Bone marrow aspirate smear.
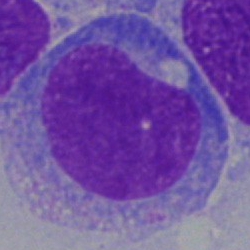 Showing a blast.